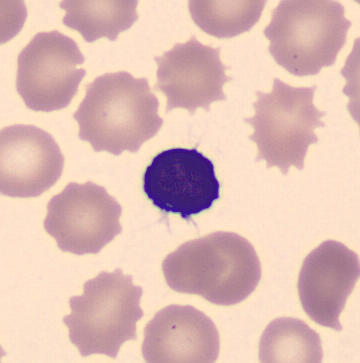 Peripheral blood smear.
This is a lymphocyte.